Bone marrow aspirate smear — 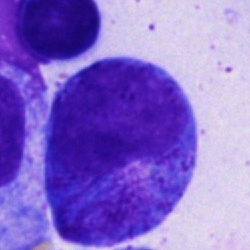Q: Identify the cell.
A: This is a progranulocyte.